Bone marrow smear — 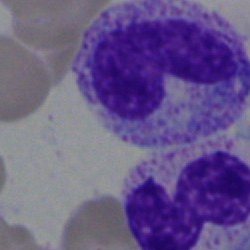
Impression — stab cell.